Bone marrow aspirate smear · 250 by 250 pixels.
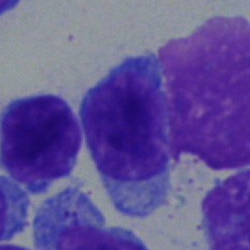 Lymphocyte.